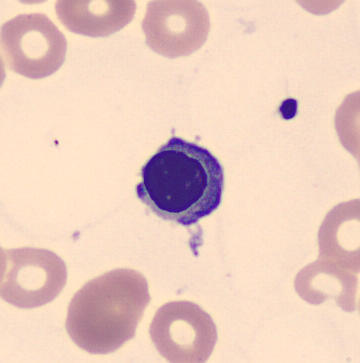Preparation: Peripheral blood film. {"cell_type": "normoblast", "lineage": "erythroid"}